Bone marrow smear:
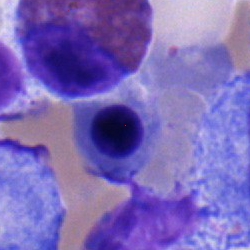Showing a normoblast.